Bone marrow aspirate smear: 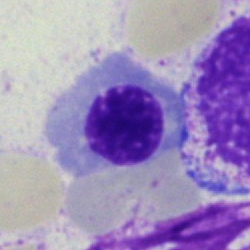 Nucleated red cell.